Bone marrow smear · brightfield microscopy, 40× oil immersion
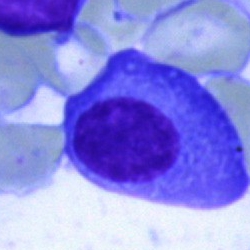

Impression → plasmacyte.